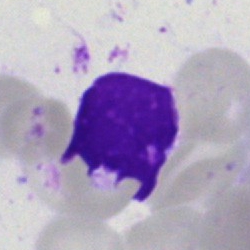
Specimen: bone marrow smear.
Morphological class: artefact.